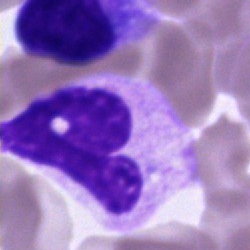Showing a neutrophil (segmented).